May-Grünwald-Giemsa stain. Bone marrow aspirate smear — 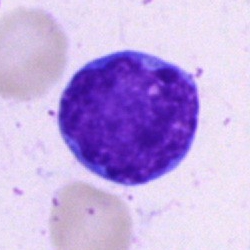 Cell at the center identified as a lymphocyte.